Bone marrow smear
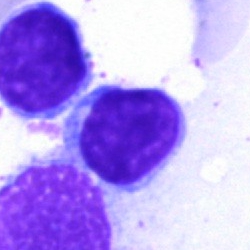
Morphology consistent with a lymphocyte.